Bone marrow smear: 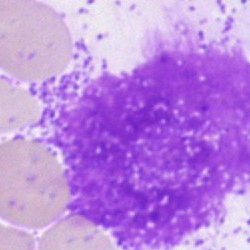

Specimen: bone marrow aspirate smear.
Morphological class: artefact.